Bone marrow aspirate smear:
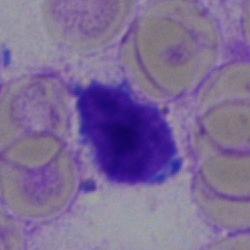 Q: Which cell type is shown here?
A: This is a lymphocyte.